Field centered on one cell; bone marrow smear; 40× objective, oil immersion.
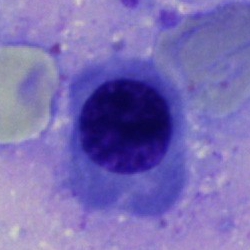
Specimen: bone marrow smear.
Cell type: nucleated red blood cell.